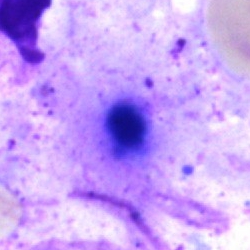

Specimen: bone marrow smear.
Classification: artifact.